250 by 250 pixels. Bone marrow smear — 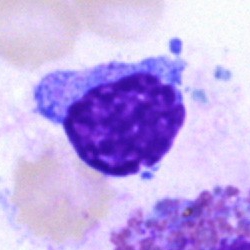Cell = lymphocyte.